Bone marrow smear; single-cell crop:
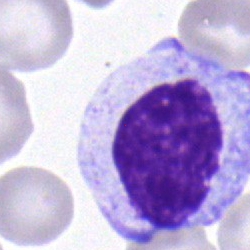
Showing a myelocyte.